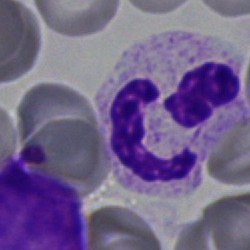Classification = segmented neutrophil.